Bone marrow smear · field centered on one cell
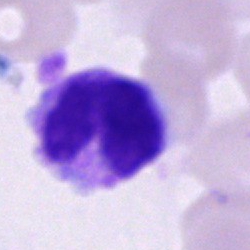

Q: What cell is this?
A: Segmented neutrophil.